May-Grünwald-Giemsa stain. 250 by 250 pixels. Bone marrow smear:
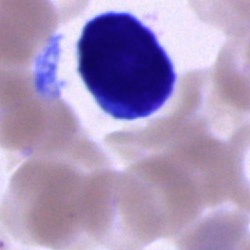
Specimen: bone marrow smear.
Classification: unidentifiable cell.